Bone marrow aspirate smear. 40× oil immersion:
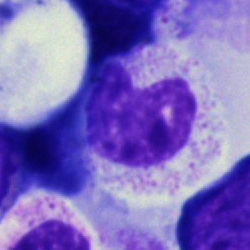

Classification — segmented neutrophil.